Bone marrow smear. Pappenheim-stained — 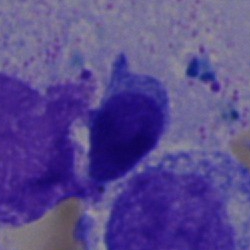

Morphology → lymphocyte.